Bone marrow smear.
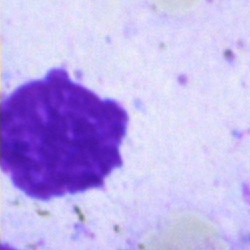 Specimen: bone marrow aspirate smear.
Cell: artefact.